Brightfield, 40× oil-immersion objective · bone marrow smear: 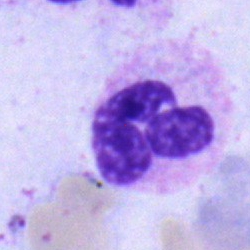Polymorphonuclear neutrophil.